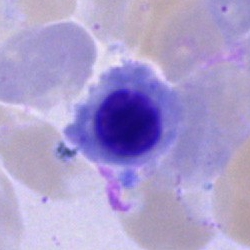 The cell shown is a normoblast.